Bone marrow smear.
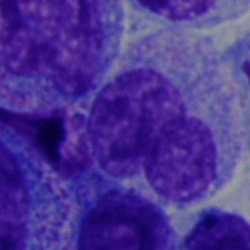

Q: Which cell type is shown here?
A: It is a monocyte.